Bone marrow smear: 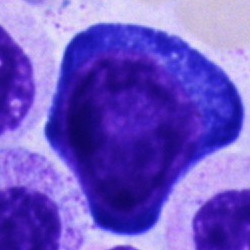A pronormoblast.